Bone marrow aspirate smear. Pappenheim-stained.
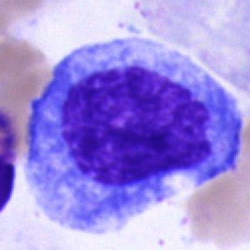This is a promyelocyte.